Peripheral blood film.
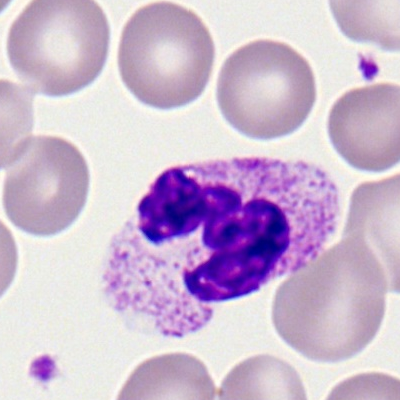 Morphology consistent with a neutrophil (segmented).